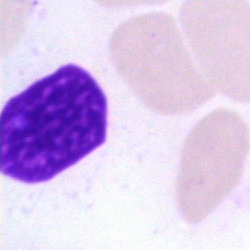Q: What is shown here?
A: An artefact.